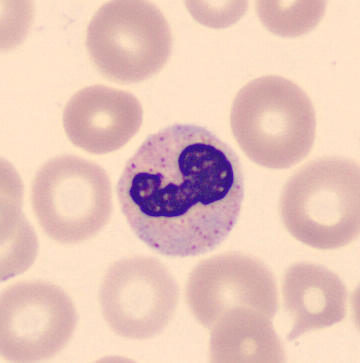
Q: What type of cell is this?
A: This is a stab cell.
MGG stain; peripheral blood smear; field centered on one cell.